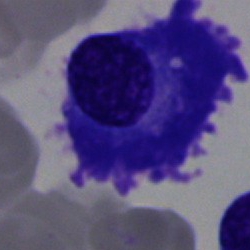

Q: What type of cell is this?
A: This is a plasmacyte.